Bone marrow aspirate smear:
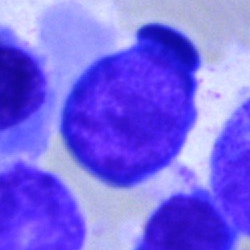 Specimen: bone marrow aspirate smear.
Cell type: pronormoblast.